Bone marrow smear · brightfield microscopy, 40× oil immersion — 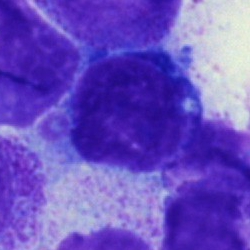 Specimen: bone marrow smear.
Cell type: nucleated red blood cell.